Bone marrow aspirate smear. Pappenheim-stained. Brightfield microscopy, 40× oil immersion
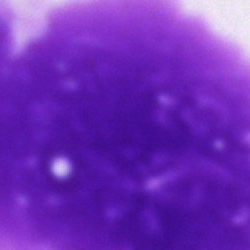

The morphological class is artefact.